Peripheral blood smear: 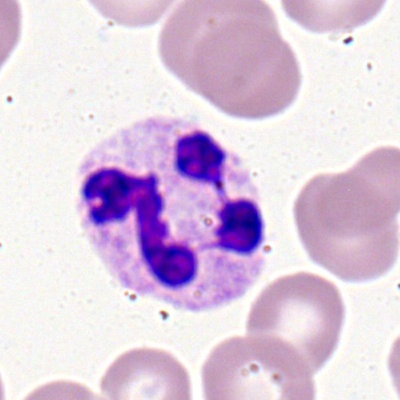 Cell at the center identified as a polymorphonuclear neutrophil.